Bone marrow aspirate smear:
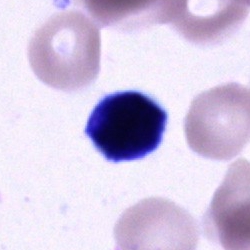

Cell: unidentifiable cell.